Peripheral blood film — 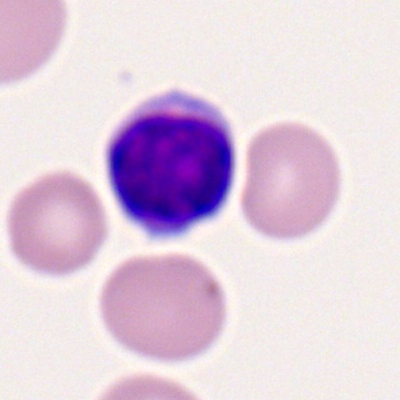Specimen: peripheral blood smear.
Classification: typical lymphocyte.
Lineage: lymphoid.